Bone marrow smear.
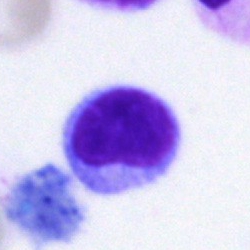Q: Which cell type is shown here?
A: Lymphocyte.